MGG-stained · bone marrow aspirate smear · cell of interest centered in the field.
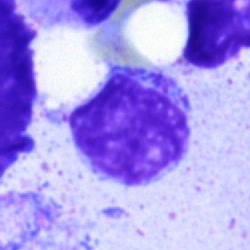
Specimen: bone marrow smear.
Classification: lymphocyte.
Lineage: lymphoid.